Bone marrow aspirate smear. 250×250:
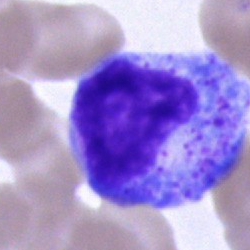This is a progranulocyte.